Bone marrow smear: 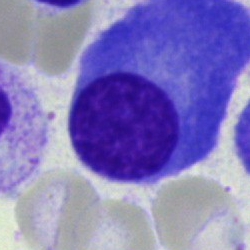 Q: Identify the cell.
A: This is a plasmacyte.